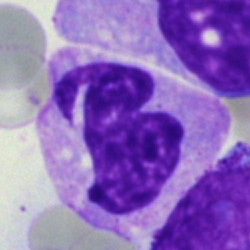

Cell type: neutrophil (segmented).